Romanowsky-type stain · single-cell crop · peripheral blood smear: 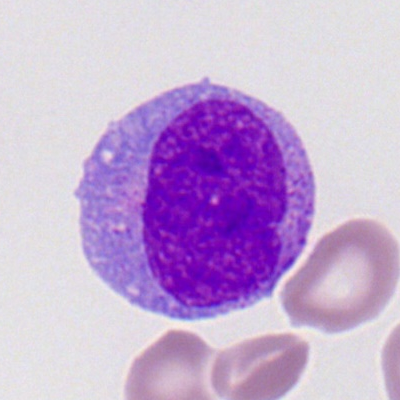 Morphological class: myeloid blast.